Bone marrow aspirate smear · MGG-stained
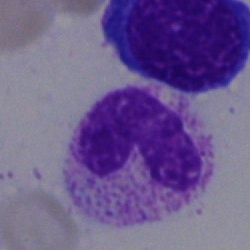
Q: What cell is this?
A: It is a band neutrophil.